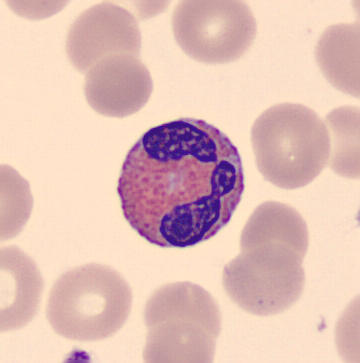The cell shown is an eosinophil.
Peripheral blood smear · CellaVision DM96 digital cell image.